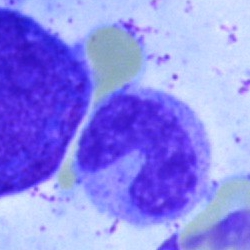This is a stab cell.